Pappenheim-stained; bone marrow smear.
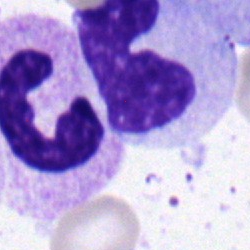 Specimen: bone marrow aspirate smear.
Cell type: neutrophil (band).